Bone marrow smear. MGG-stained:
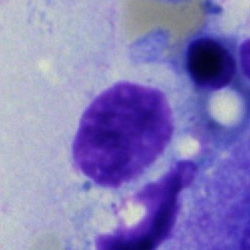
Artefact.